Peripheral blood film · 100× objective, oil immersion:
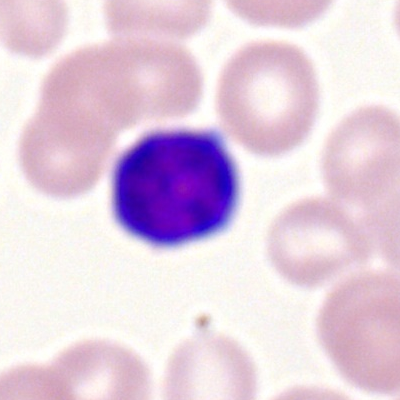This is a typical lymphocyte.